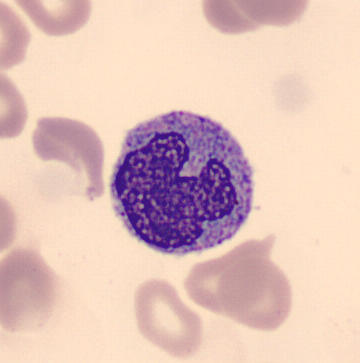

360×363; peripheral blood smear; cell of interest centered in the field.
Impression — monocyte.